Bone marrow aspirate smear
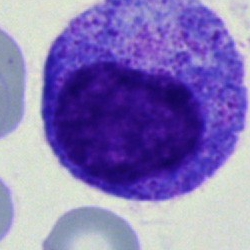
This is a progranulocyte.